Peripheral blood film — 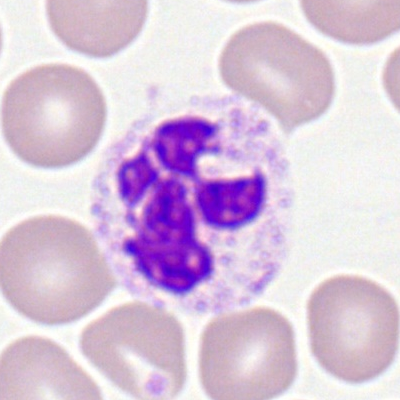
Q: Which cell type is shown here?
A: This is a polymorphonuclear neutrophil.